Bone marrow smear: 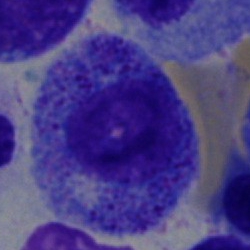 This is a promyelocyte.